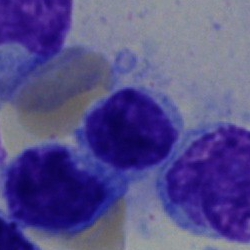
Impression — lymphocyte.